Bone marrow smear:
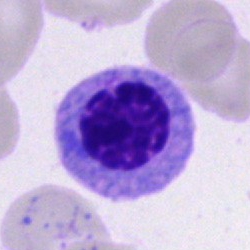 {"cell_type": "nucleated red blood cell", "lineage": "erythroid"}